40× objective, oil immersion. Bone marrow smear — 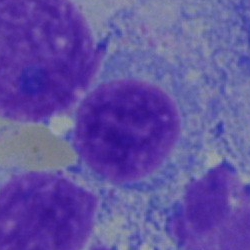Q: Identify the cell.
A: It is a plasmacyte.